Brightfield microscopy, 40× oil immersion. Bone marrow smear
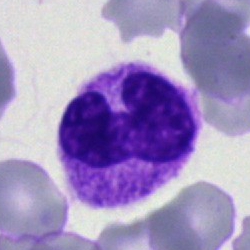Specimen: bone marrow aspirate smear.
Morphological class: polymorphonuclear neutrophil.
Lineage: myeloid.